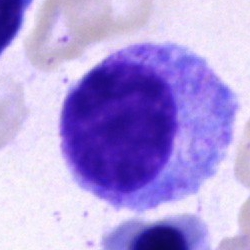 Classification = progranulocyte.